Bone marrow aspirate smear; cropped around one cell; Pappenheim-stained.
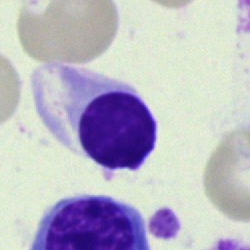Impression — erythroblast.